Bone marrow aspirate smear:
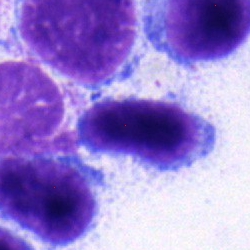
Specimen: bone marrow aspirate smear.
Classification: lymphocyte.
Lineage: lymphoid.